Brightfield, 40× oil-immersion objective; bone marrow aspirate smear
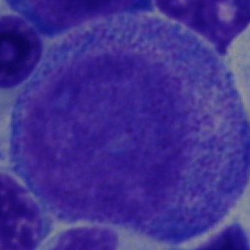

The cell shown is a progranulocyte.